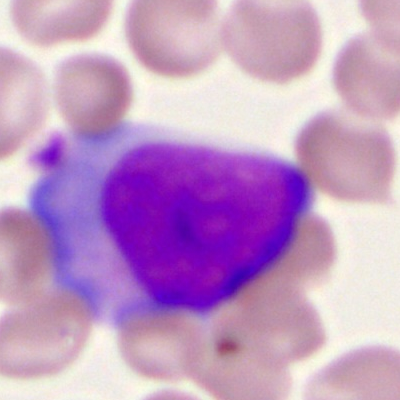
Morphological class: myeloblast.